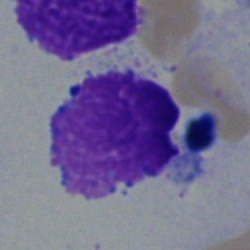

Q: What is shown here?
A: It is an artefact.